250×250 px · bone marrow smear · May-Grünwald-Giemsa/Pappenheim stain
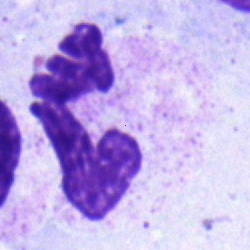

The cell type is polymorphonuclear neutrophil.